Brightfield microscopy, 40× oil immersion. Bone marrow aspirate smear.
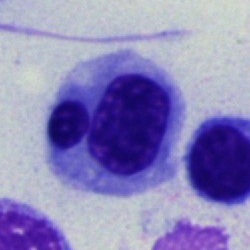Impression → erythroblast.